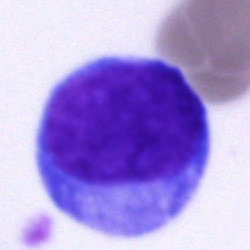

Q: What cell is this?
A: Blast cell.